Bone marrow smear · 250×250 · brightfield microscopy, 40× oil immersion.
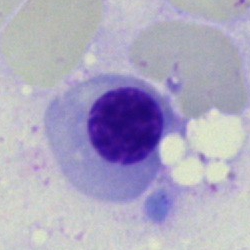Impression → erythroblast.